400 by 400 pixels; peripheral blood smear: 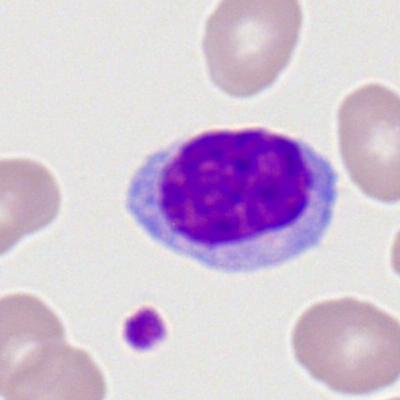Morphology — lymphocyte.